Bone marrow aspirate smear · 40× oil immersion.
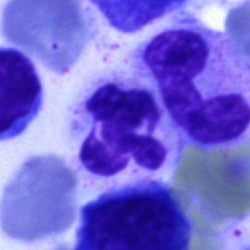 Specimen: bone marrow aspirate smear.
Morphological class: polymorphonuclear neutrophil.